Image size 250×250; bone marrow aspirate smear; 40× objective, oil immersion — 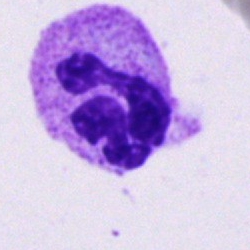Specimen: bone marrow aspirate smear.
Cell: segmented neutrophil.
Lineage: myeloid.